Bone marrow smear · 250×250 px
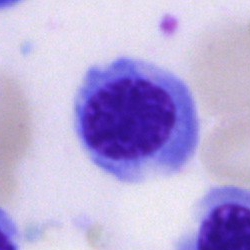 Morphology consistent with an erythroblast.